Pappenheim-stained; single-cell crop; bone marrow smear.
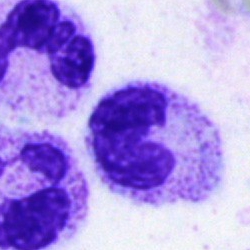
Impression — band-form neutrophil.